40× objective, oil immersion · bone marrow aspirate smear · single-cell crop.
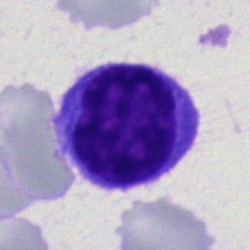
Morphological class = lymphocyte.